Pappenheim-stained. Bone marrow aspirate smear.
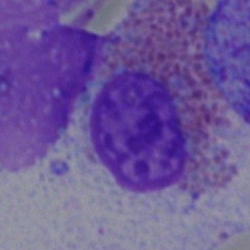 Q: What type of cell is this?
A: It is an eosinophilic granulocyte.